Single-cell crop · brightfield, 40× oil-immersion objective · bone marrow smear: 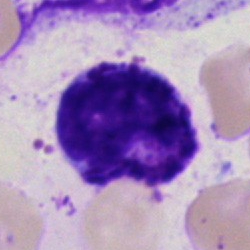Q: What type of cell is this?
A: It is a basophilic granulocyte.